Field centered on one cell; bone marrow aspirate smear
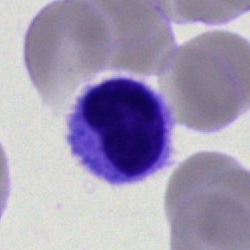 The cell type is lymphocyte.